Bone marrow smear.
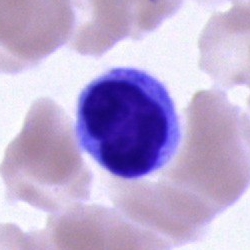Showing a lymphocyte.